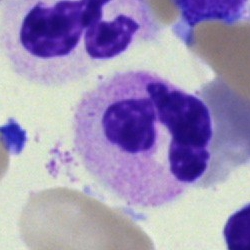Morphological class = polymorphonuclear neutrophil.